Bone marrow aspirate smear; 250 by 250 pixels:
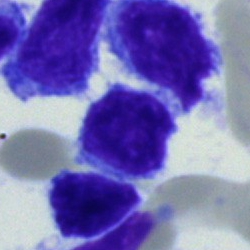
{"cell_type": "lymphocyte", "lineage": "lymphoid"}